Bone marrow smear:
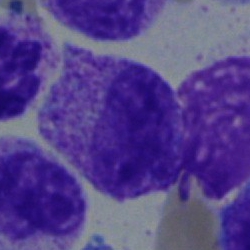
Morphology — myelocyte.